Image size 250×250 · bone marrow aspirate smear · brightfield microscopy, 40× oil immersion:
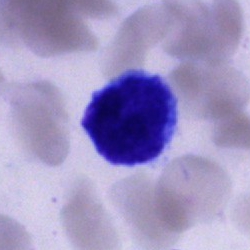

{"cell_type": "unidentifiable cell"}